250×250. Brightfield, 40× oil-immersion objective. Bone marrow aspirate smear — 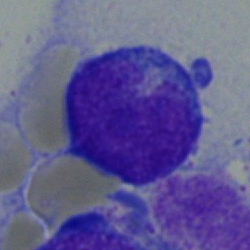
This is a blast cell.